Bone marrow smear
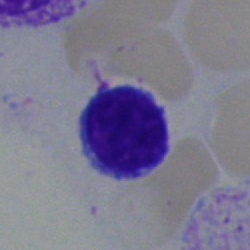Cell type = lymphocyte.